Bone marrow smear.
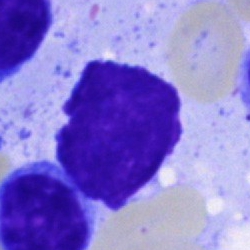 This is an artifact.